MGG-stained. Bone marrow aspirate smear — 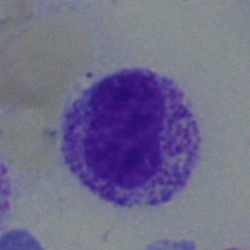
Q: What cell is this?
A: A myelocyte.